Image size 250×250 · bone marrow aspirate smear:
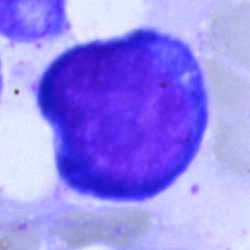
Morphology consistent with a pronormoblast.